40× objective, oil immersion. Cell of interest centered in the field. Bone marrow smear — 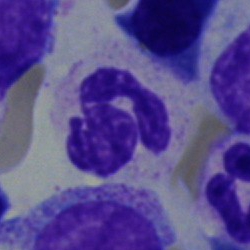

This is a segmented neutrophil.